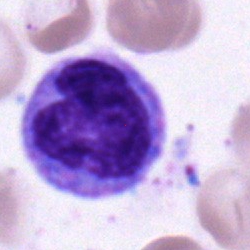
Morphology — monocyte.